Bone marrow smear: 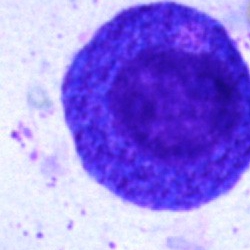Promyelocyte.